Bone marrow aspirate smear.
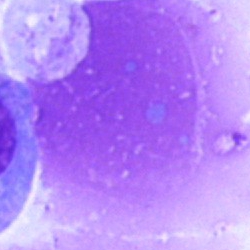
Q: What is shown here?
A: This is an artefact.